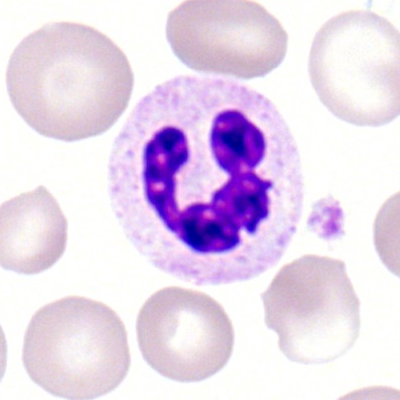 A polymorphonuclear neutrophil on a peripheral blood smear.